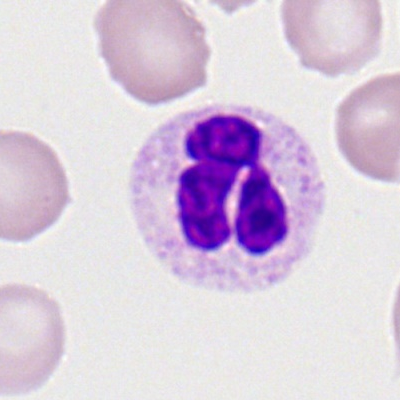Single-cell crop from a peripheral blood smear: segmented neutrophil.